250×250. Bone marrow smear — 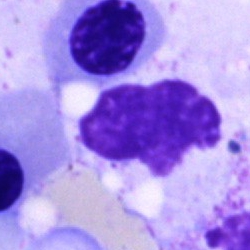
{"cell_type": "artefact"}